Single-cell crop. Bone marrow smear
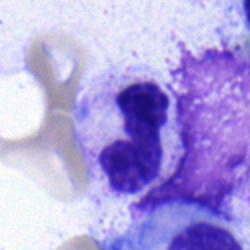
Q: What type of cell is this?
A: This is a polymorphonuclear neutrophil.